May-Grünwald-Giemsa/Pappenheim stain · bone marrow smear
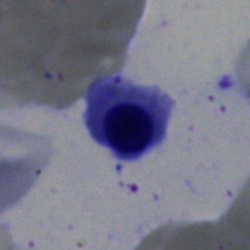
Q: Which cell type is shown here?
A: This is a nucleated red blood cell.